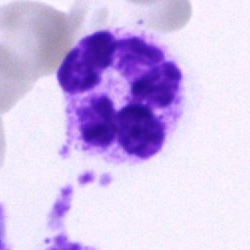 Cell type — neutrophil (segmented).